Bone marrow smear — 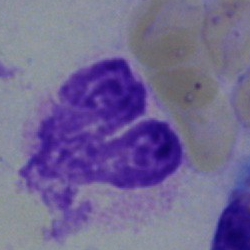
Cell type: segmented neutrophil.